M8 digital microscope (Precipoint), 100× oil immersion; peripheral blood film.
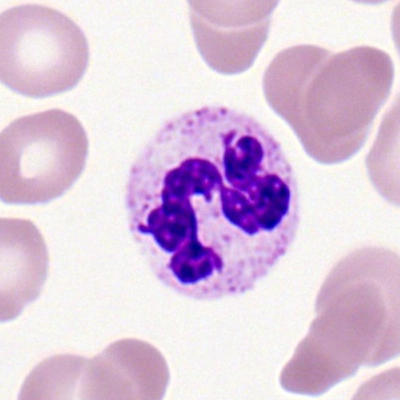Morphology → neutrophil (segmented).